Peripheral blood film:
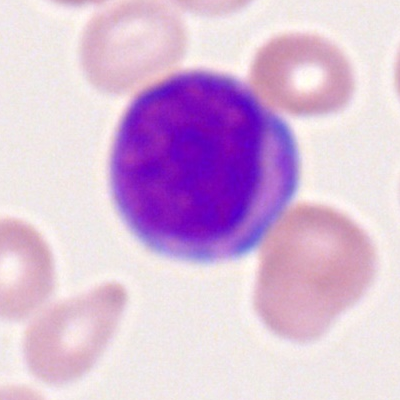
Cell at the center identified as a myeloid blast.